Image size 250×250 · bone marrow aspirate smear
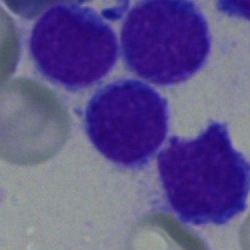

A lymphocyte.